Cell of interest centered in the field. 250×250. Bone marrow aspirate smear:
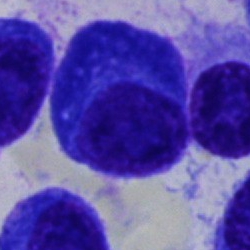

Plasma cell.